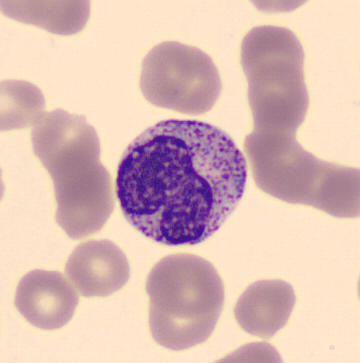Q: Which cell type is shown here?
A: It is a metamyelocyte.